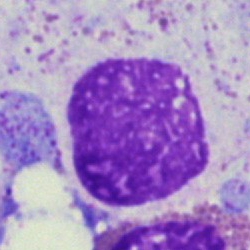 The classification is artefact.